Bone marrow aspirate smear — 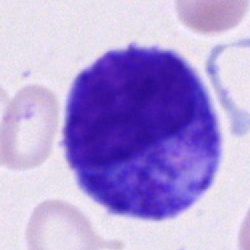
Impression → progranulocyte.